Bone marrow smear · cropped around one cell:
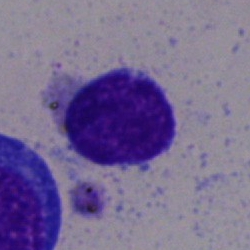Impression — lymphocyte.